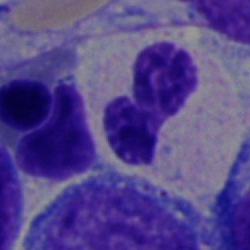Specimen: bone marrow aspirate smear.
Cell type: band-form neutrophil.